Bone marrow aspirate smear.
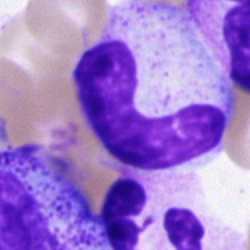

Impression — band neutrophil.